Cropped around one cell. Bone marrow aspirate smear.
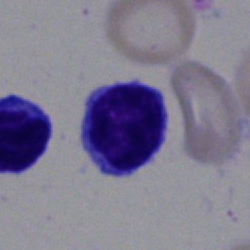

A lymphocyte.